Bone marrow smear.
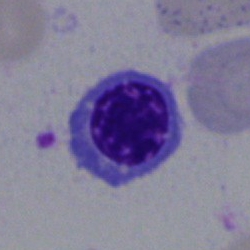
Showing a normoblast.